Single-cell crop. Bone marrow smear. MGG-stained.
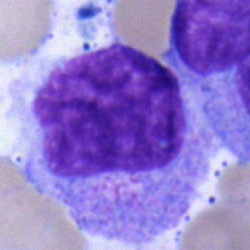
The cell shown is a promyelocyte.